Bone marrow smear: 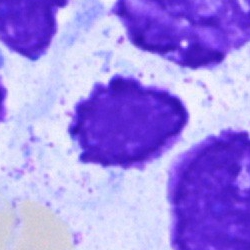 Q: What is shown here?
A: This is an artefact.